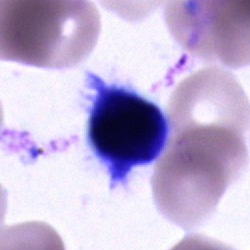 Q: Which cell type is shown here?
A: It is an unidentifiable cell.